Peripheral blood film:
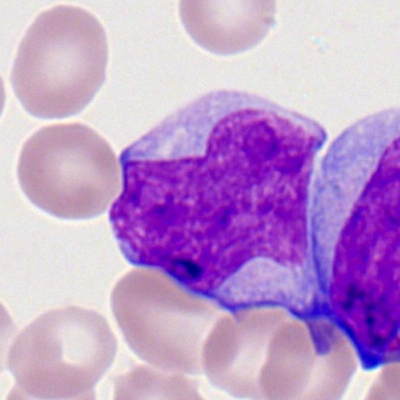Myeloblast.